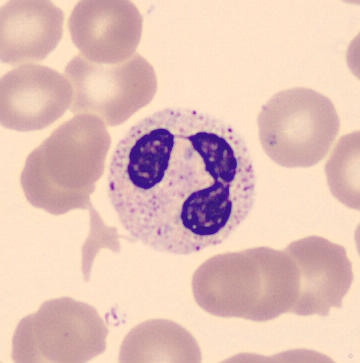
Showing a polymorphonuclear neutrophil.